Bone marrow smear; 250×250; Pappenheim-stained — 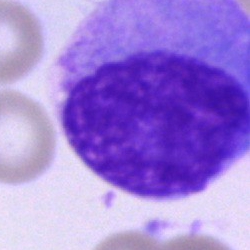

The morphological class is plasmacyte.